Bone marrow aspirate smear:
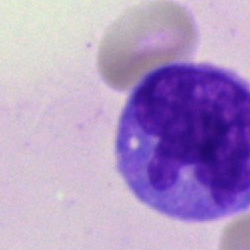
{"cell_type": "monocyte", "lineage": "myeloid"}